Peripheral blood smear:
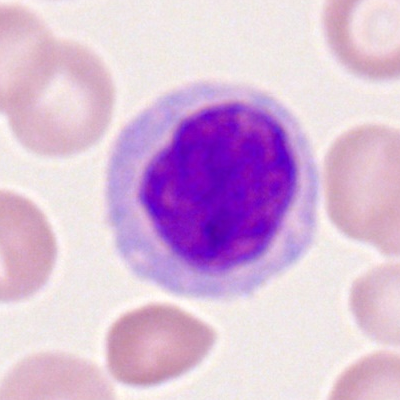 Cell type — monocyte.